Bone marrow aspirate smear. Field centered on one cell: 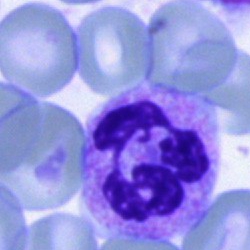

The cell type is polymorphonuclear neutrophil.